Field centered on one cell · bone marrow smear — 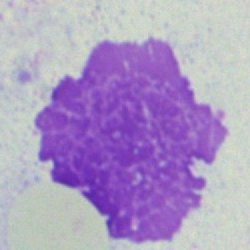 Morphology → artefact.